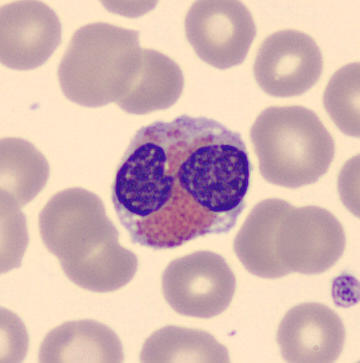
Peripheral blood smear showing an eosinophil.